Cell of interest centered in the field · image size 250×250 · bone marrow aspirate smear
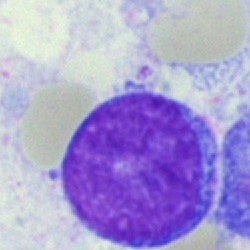
The classification is blast.